Bone marrow smear. Cell of interest centered in the field.
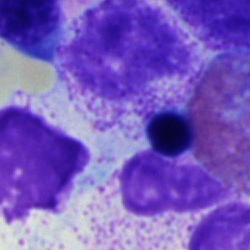 Cell type — myelocyte.